Bone marrow aspirate smear — 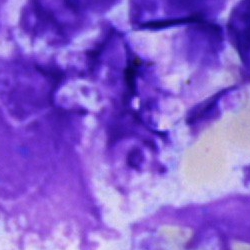Morphology consistent with an artifact.